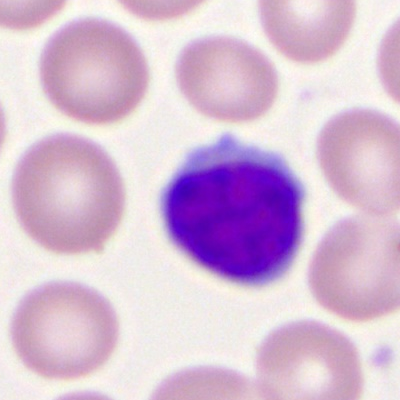 Q: What is shown here?
A: It is a lymphocyte.